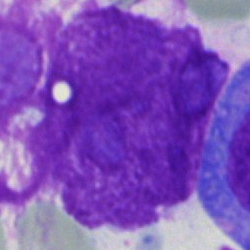
The cell shown is an artefact.